May-Grünwald-Giemsa stain. Bone marrow aspirate smear:
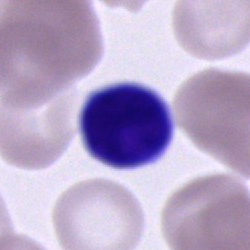

Morphology consistent with an unidentifiable cell.